Bone marrow smear:
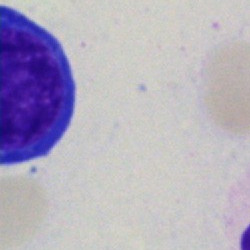

The morphological class is neutrophil (segmented).